Single-cell crop; bone marrow aspirate smear — 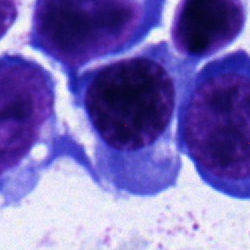

Showing a normoblast.